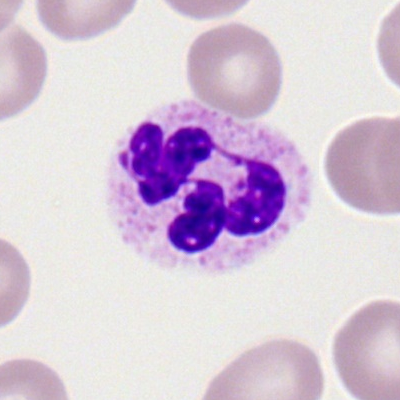
Classification = segmented neutrophil.